Bone marrow smear; 250×250 px; brightfield, 40× oil-immersion objective: 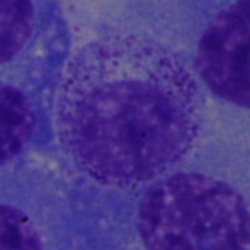Q: What cell is this?
A: Myelocyte.